Bone marrow smear: 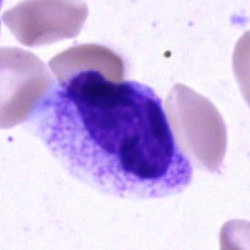This is a myelocyte.